Peripheral blood film
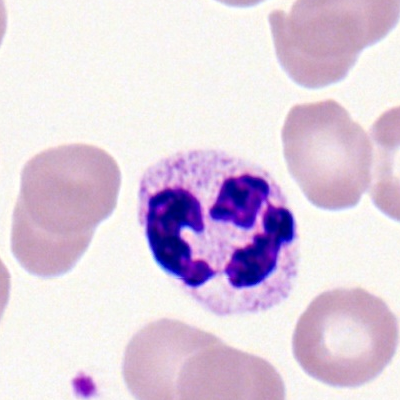Cell: neutrophil (segmented).